Bone marrow smear
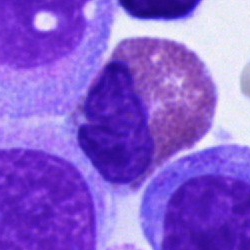
Cell: eosinophilic granulocyte.